Brightfield, 100× oil-immersion objective. Peripheral blood film. Romanowsky-stained:
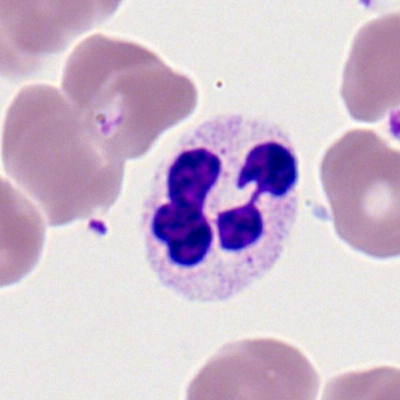
Q: What cell is this?
A: Segmented neutrophil.